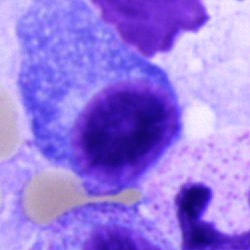Cell = plasma cell.